Bone marrow smear:
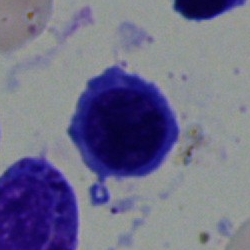
Specimen: bone marrow smear.
Cell type: nucleated red cell.